Image size 400×400; Romanowsky stain; peripheral blood film
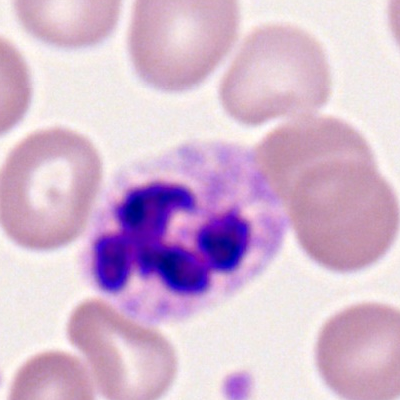Neutrophil (segmented).